Bone marrow smear:
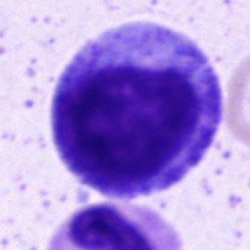
Morphology consistent with a promyelocyte.